40× objective, oil immersion. MGG-stained. Bone marrow smear — 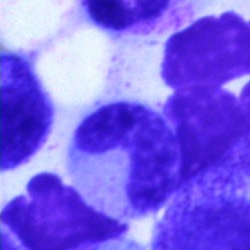
Q: Identify the cell.
A: It is a band-form neutrophil.